Bone marrow aspirate smear:
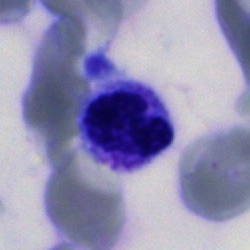
Specimen: bone marrow aspirate smear.
Cell: band-form neutrophil.
Lineage: myeloid.